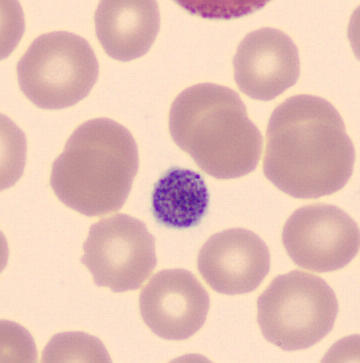

Peripheral blood smear. {"cell_type": "thrombocyte"}